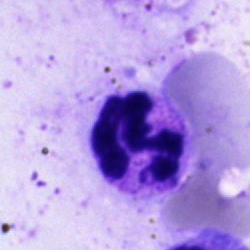A polymorphonuclear neutrophil on a bone marrow smear.